Field centered on one cell. Bone marrow smear: 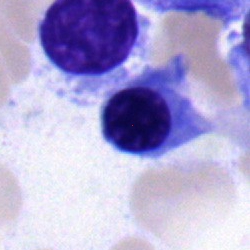 Morphological class — normoblast.